Cell of interest centered in the field. Bone marrow smear. 40× oil immersion.
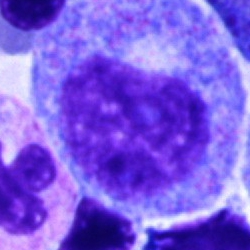

Showing a promyelocyte.